Bone marrow aspirate smear
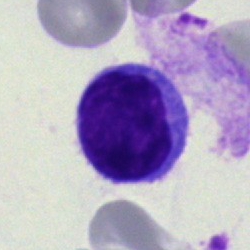
Morphology → lymphocyte.